Bone marrow aspirate smear
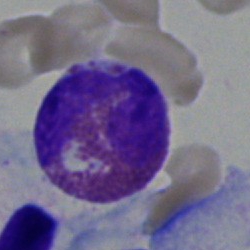The cell is eosinophilic granulocyte.